40× objective, oil immersion · bone marrow aspirate smear
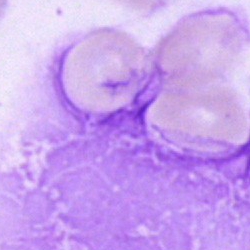Showing an artifact.